Bone marrow smear.
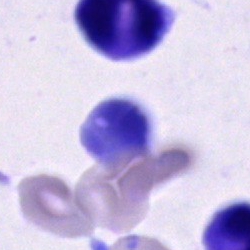

Q: What is the morphological classification of this cell?
A: Unidentifiable cell.